Bone marrow smear:
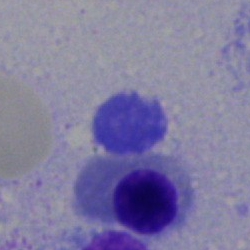 Showing a normoblast.